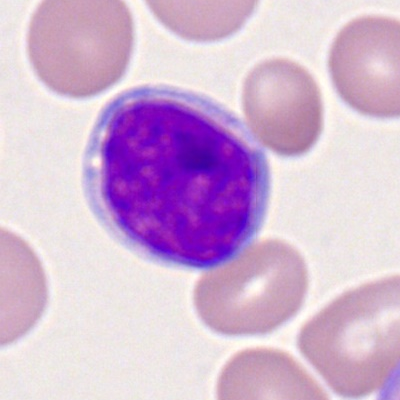 The cell shown is a myeloid blast.